Bone marrow smear · field centered on one cell: 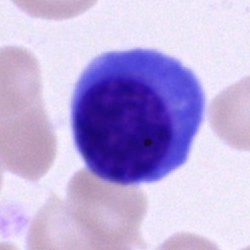

{"cell_type": "nucleated red cell"}